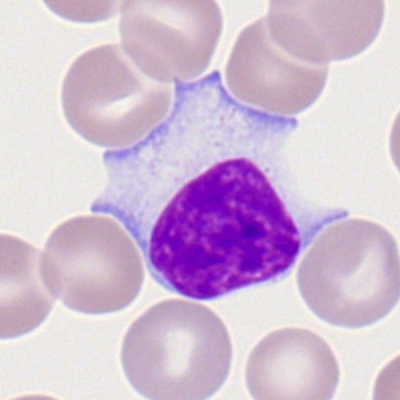A typical lymphocyte on a peripheral blood smear.